250×250; bone marrow aspirate smear — 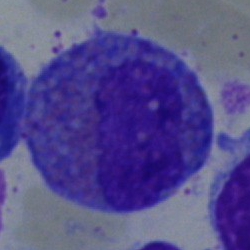 Classification = eosinophil.